250×250 · bone marrow smear:
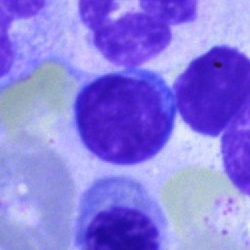
Morphological class = lymphocyte.